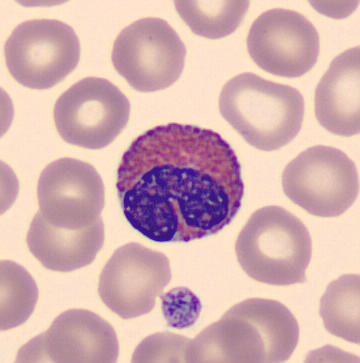

Q: Which cell type is shown here?
A: It is an eosinophilic granulocyte.

Image: 360×363. Peripheral blood smear.